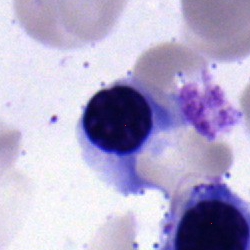Specimen: bone marrow smear.
Classification: nucleated red cell.